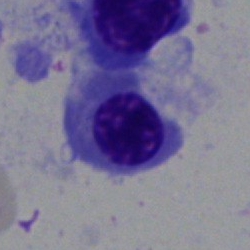A normoblast on a bone marrow smear.